Bone marrow smear: 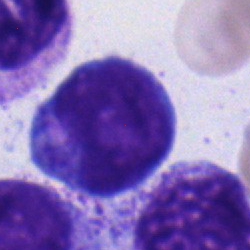 Progranulocyte.